Bone marrow aspirate smear; MGG-stained:
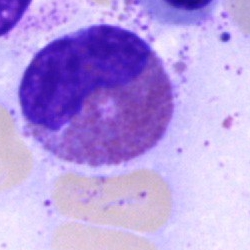
The cell shown is an eosinophilic granulocyte.